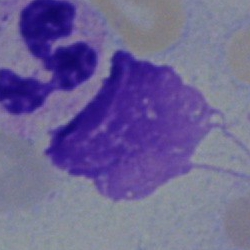 Classification = polymorphonuclear neutrophil.